100× oil immersion, 14.14 px/µm. Peripheral blood film: 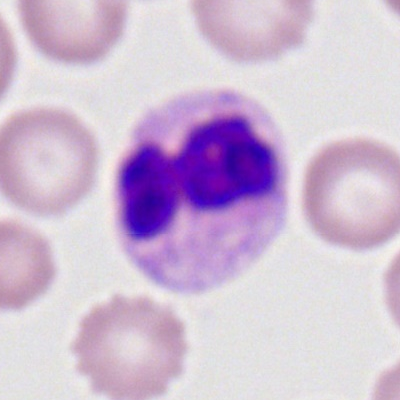The morphological class is neutrophil (segmented).